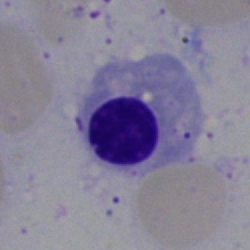 Cell: nucleated red blood cell.